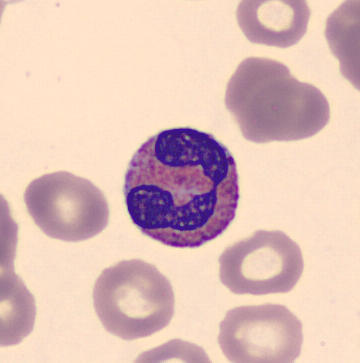Acquisition: Peripheral blood film. MGG stain. Image size 360×363. An eosinophil.